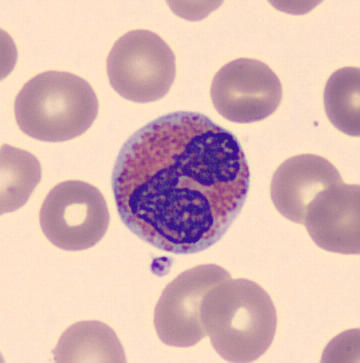

Peripheral blood film.
Q: What type of cell is this?
A: It is an eosinophilic granulocyte.